Bone marrow smear · 40× objective, oil immersion · image size 250×250.
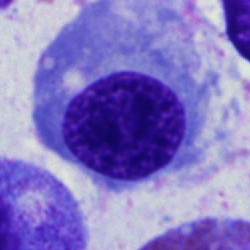

Normoblast.